Bone marrow smear; field centered on one cell; 250×250 px — 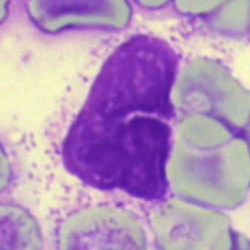 The morphological class is artefact.